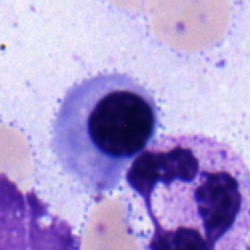 This is a nucleated red cell.